Cell of interest centered in the field · bone marrow smear.
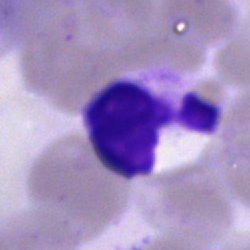
An artefact.